Bone marrow aspirate smear
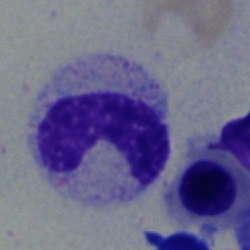Showing a band-form neutrophil.